Bone marrow aspirate smear · image size 250×250: 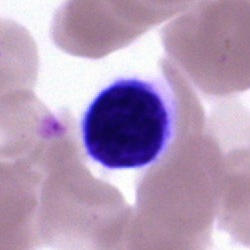
Q: Identify the cell.
A: Lymphocyte.